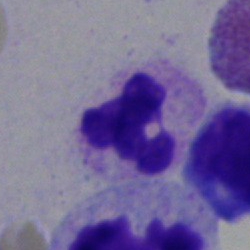

Cell at the center identified as a neutrophil (segmented).